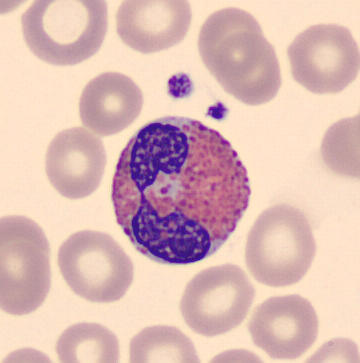 Acquisition: Peripheral blood smear. An eosinophilic granulocyte.